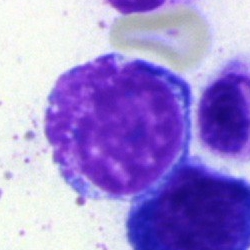This is a proerythroblast.